Pappenheim-stained. Bone marrow smear. Brightfield, 40× oil-immersion objective:
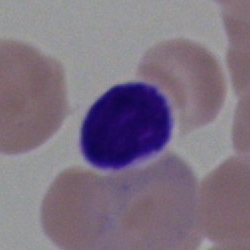 {"cell_type": "lymphocyte", "lineage": "lymphoid"}